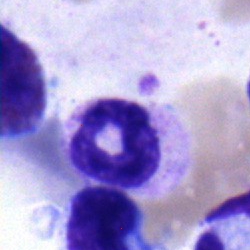
Cell: neutrophil (segmented).